Bone marrow smear. Brightfield microscopy, 40× oil immersion. May-Grünwald-Giemsa/Pappenheim stain
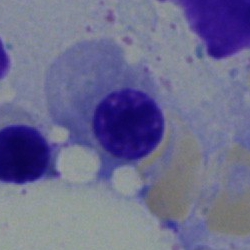 Nucleated red cell.